Bone marrow aspirate smear: 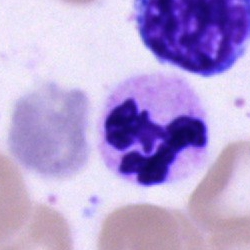
The morphological class is polymorphonuclear neutrophil.